250×250 px · bone marrow aspirate smear · single-cell crop — 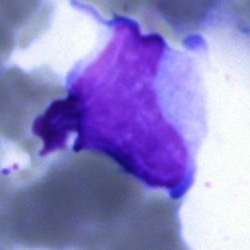This is a lymphocyte (immature).